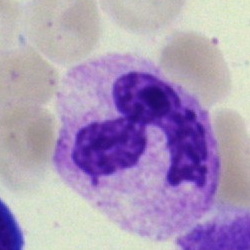Q: Identify the cell.
A: A segmented neutrophil.